Cell of interest centered in the field · 250×250 · bone marrow aspirate smear
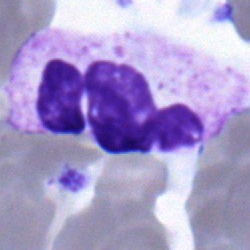Morphology consistent with a polymorphonuclear neutrophil.